Bone marrow aspirate smear.
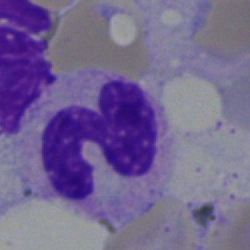

Q: Identify the cell.
A: A segmented neutrophil.